Field centered on one cell. Bone marrow smear
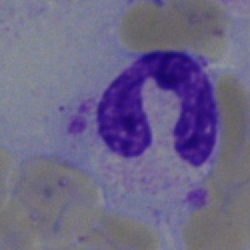Cell at the center identified as a neutrophil (segmented).